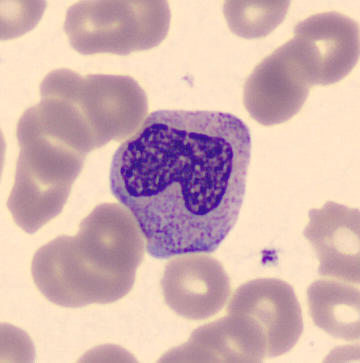Identified as a metamyelocyte.